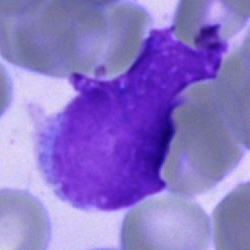

Q: What is shown here?
A: Artefact.